Bone marrow aspirate smear.
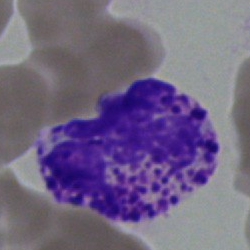

Cell: basophilic granulocyte.